Bone marrow smear
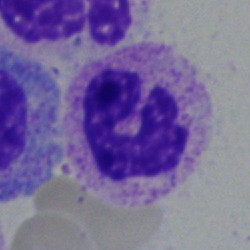

Specimen: bone marrow aspirate smear.
Classification: polymorphonuclear neutrophil.
Lineage: myeloid.